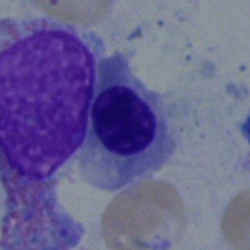 Q: What cell is this?
A: Nucleated red blood cell.